Bone marrow aspirate smear:
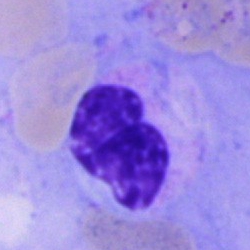This is a polymorphonuclear neutrophil.